Bone marrow smear. Image size 250×250. Brightfield microscopy, 40× oil immersion — 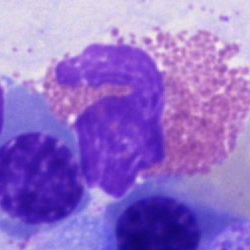

{"cell_type": "eosinophilic granulocyte", "lineage": "myeloid"}